Bone marrow smear.
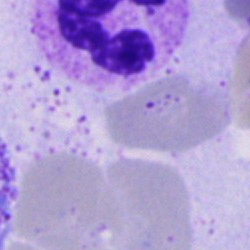{"cell_type": "neutrophil (segmented)", "lineage": "myeloid"}